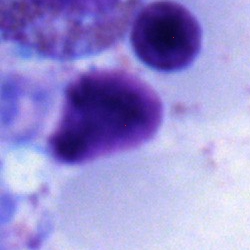 Cell — lymphocyte.